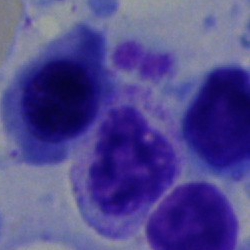

Specimen: bone marrow aspirate smear.
Cell type: normoblast.
Lineage: erythroid.